Field centered on one cell; peripheral blood smear; 100× oil immersion
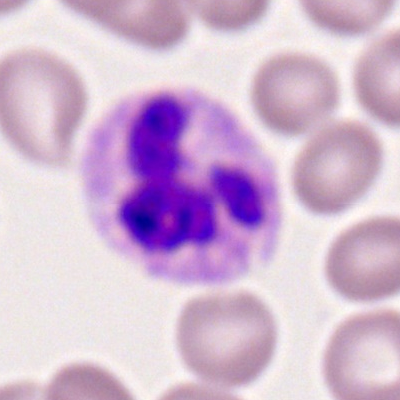 Morphology consistent with a neutrophil (segmented).